Bone marrow smear · 40× oil immersion.
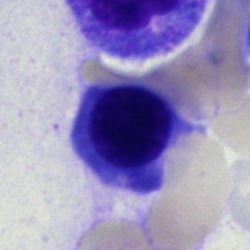
Cell type = nucleated red cell.